Bone marrow aspirate smear:
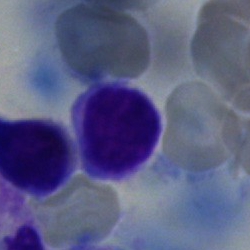Morphology consistent with a lymphocyte.